Bone marrow aspirate smear — 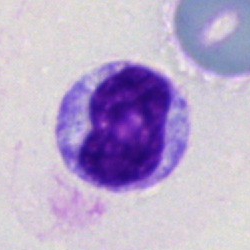
Morphological class: metamyelocyte.